Bone marrow smear
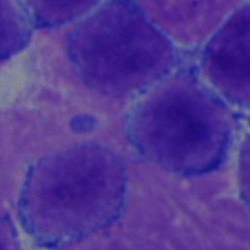

Cell at the center identified as a lymphocyte.